Bone marrow aspirate smear: 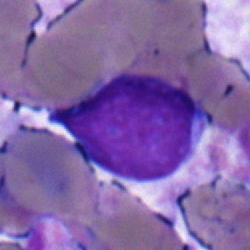 Morphology — lymphocyte.